Bone marrow aspirate smear — 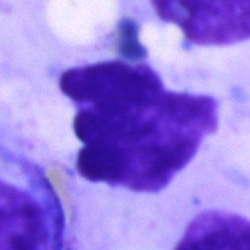 Morphology → artefact.